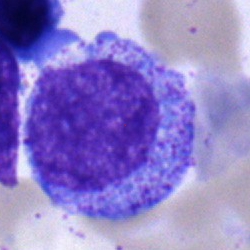

A progranulocyte.